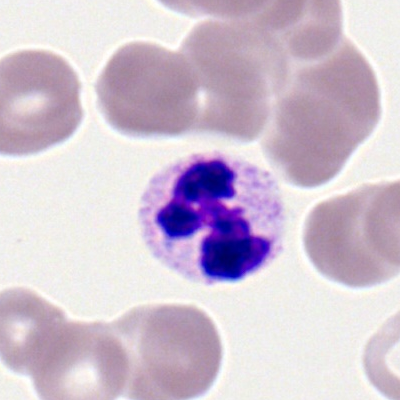 Specimen: peripheral blood smear.
Classification: segmented neutrophil.